Peripheral blood smear
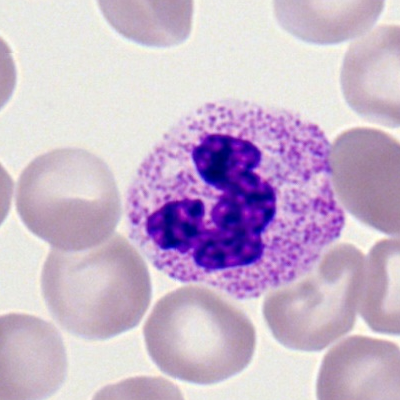

Specimen: peripheral blood smear.
Classification: neutrophil (segmented).
Lineage: myeloid.